Bone marrow smear:
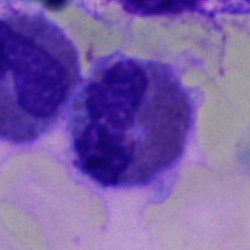An eosinophil.